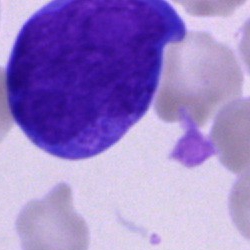
Morphological class — blast.